250 by 250 pixels. Bone marrow aspirate smear: 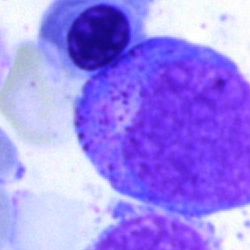 Morphological class: promyelocyte.